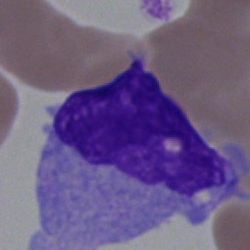
Impression → blast.